Bone marrow aspirate smear · Pappenheim-stained · brightfield, 40× oil-immersion objective
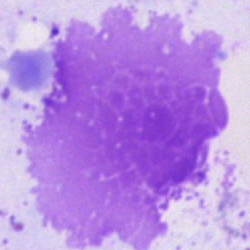

Specimen: bone marrow aspirate smear.
Cell type: artifact.